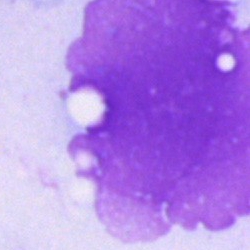

{"cell_type": "artefact"}